Bone marrow smear; cropped around one cell: 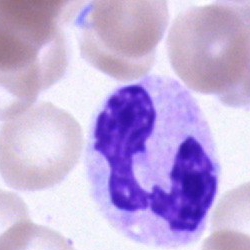
Classification = segmented neutrophil.